40× oil immersion; bone marrow aspirate smear; cell of interest centered in the field
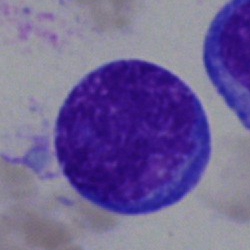
Impression — blast.